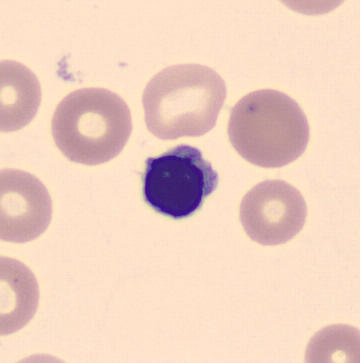

Identified as a nucleated red blood cell.